Pappenheim-stained. Bone marrow smear. 250×250 px: 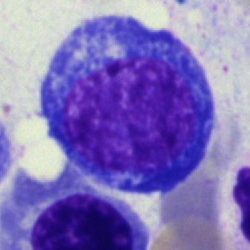Cell at the center identified as an erythroblast.